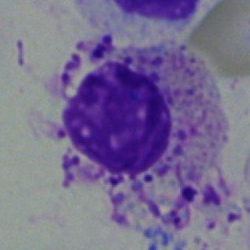
Impression → eosinophilic granulocyte.